Bone marrow smear · image size 250×250:
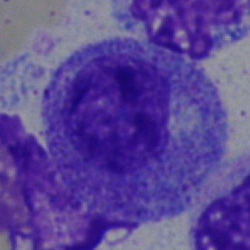
This is a progranulocyte.